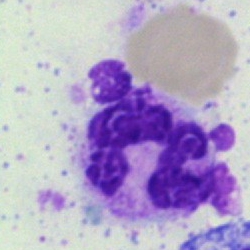 {"cell_type": "segmented neutrophil", "lineage": "myeloid"}